Peripheral blood film: 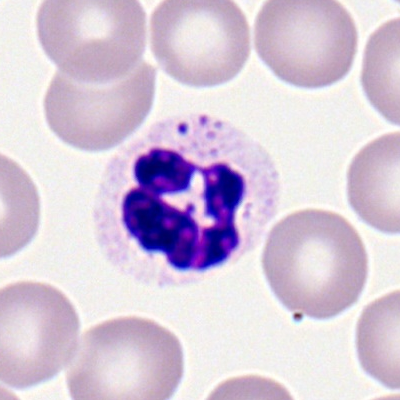
Morphology consistent with a polymorphonuclear neutrophil.